Bone marrow aspirate smear · brightfield microscopy, 40× oil immersion:
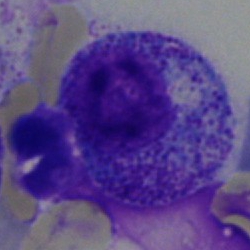 {"cell_type": "myelocyte", "lineage": "myeloid"}